Bone marrow smear. 250×250 px
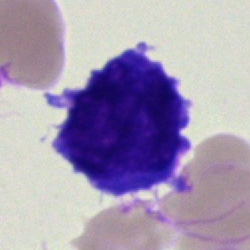Morphological class = blast.